Peripheral blood film · cropped around one cell · 100× objective, oil immersion — 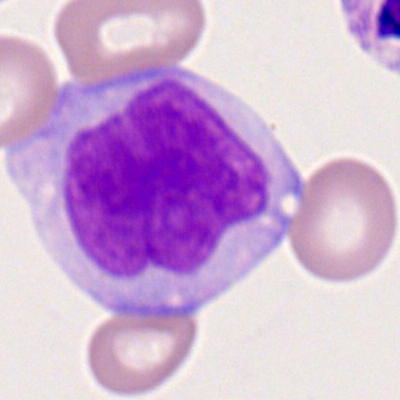 Q: What is shown here?
A: A monocyte.